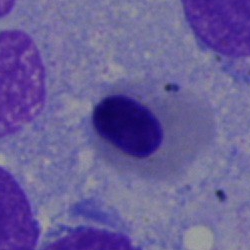

Specimen: bone marrow aspirate smear.
Cell type: nucleated red cell.
Lineage: erythroid.